Bone marrow aspirate smear:
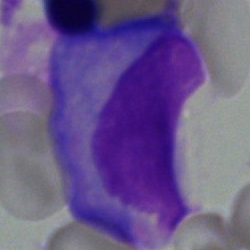Q: Which cell type is shown here?
A: This is a plasmacyte.